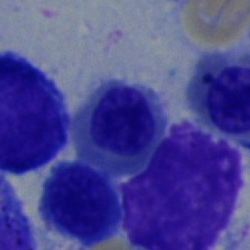Q: What cell is this?
A: It is a normoblast.